Bone marrow aspirate smear:
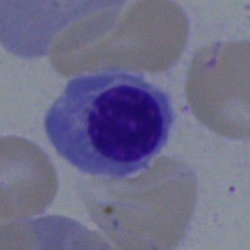
Morphology consistent with a normoblast.